Bone marrow aspirate smear.
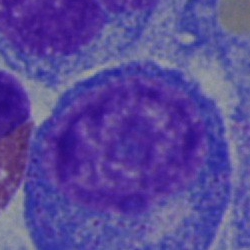Promyelocyte.